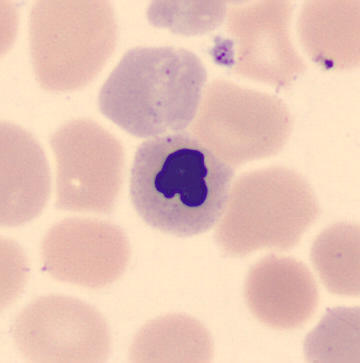
Peripheral blood film, cell at the center — nucleated red cell.